Bone marrow smear · May-Grünwald-Giemsa/Pappenheim stain · brightfield microscopy, 40× oil immersion
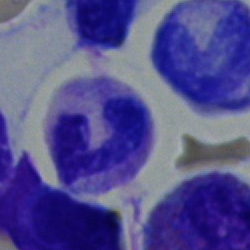 Q: Identify the cell.
A: It is a band-form neutrophil.